Bone marrow aspirate smear — 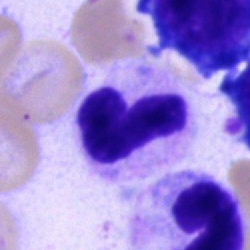

Cell = band-form neutrophil.